Bone marrow smear; 250 by 250 pixels — 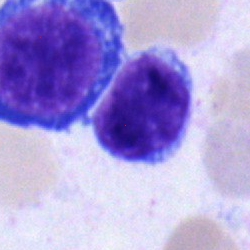 {"cell_type": "lymphocyte"}